Bone marrow aspirate smear:
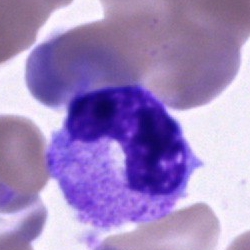Classification — band neutrophil.